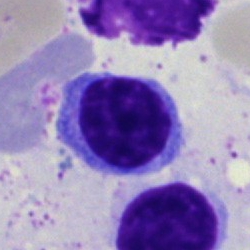

Cell = lymphocyte.